Bone marrow aspirate smear.
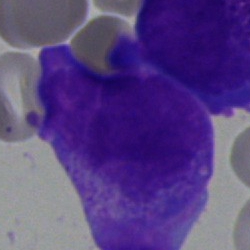

A blast.